Field centered on one cell · bone marrow smear:
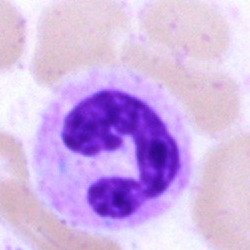Showing a segmented neutrophil.